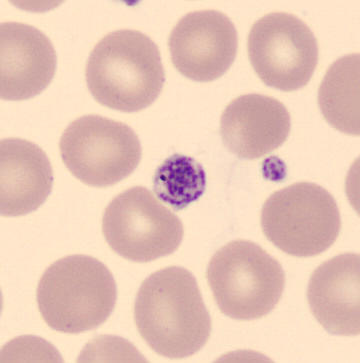Image: Peripheral blood smear. This is a platelet.